Bone marrow smear — 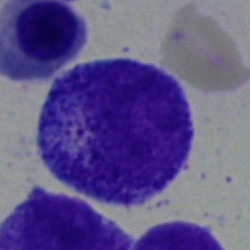Impression — progranulocyte.